Peripheral blood film · single-cell crop · image size 400×400
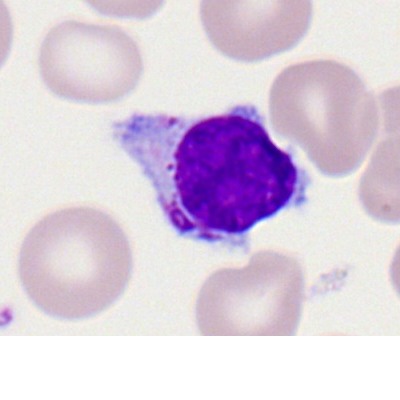
Q: What cell is this?
A: This is a typical lymphocyte.